Romanowsky-stained; peripheral blood film; field centered on one cell — 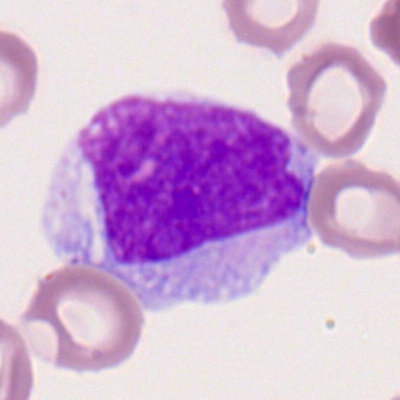 Cell type = monocyte.